400×400 px. Cropped around one cell. Peripheral blood film.
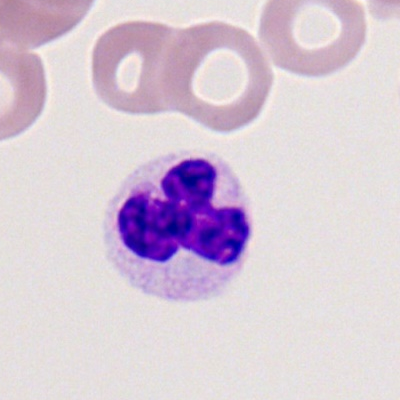Polymorphonuclear neutrophil.